Romanowsky-stained; peripheral blood smear; M8 digital microscope (Precipoint), 100× oil immersion — 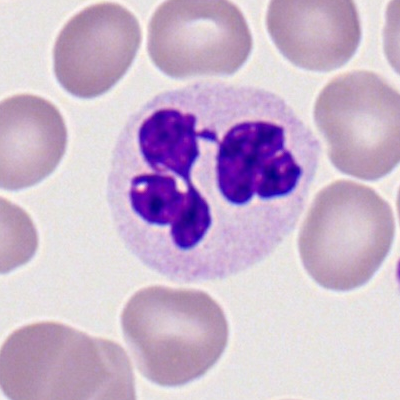Morphology — neutrophil (segmented).